40× objective, oil immersion. Bone marrow aspirate smear: 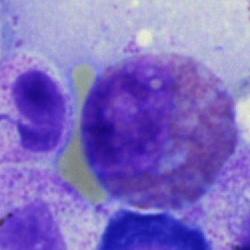Specimen: bone marrow smear.
Classification: eosinophil.
Lineage: myeloid.